MGG-stained. Bone marrow aspirate smear: 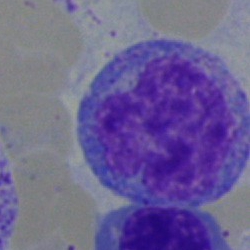
Cell — monocyte.